Cropped around one cell; bone marrow aspirate smear:
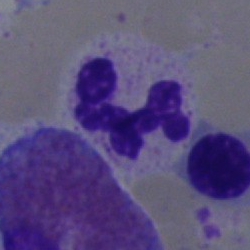 This is a polymorphonuclear neutrophil.